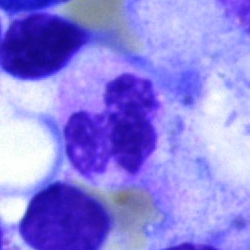
Cell type: artefact.